Bone marrow smear — 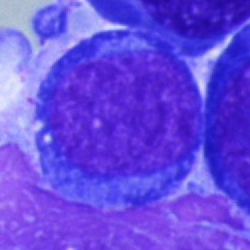
Specimen: bone marrow aspirate smear.
Cell: blast.